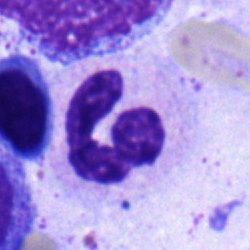Q: What type of cell is this?
A: Polymorphonuclear neutrophil.